Pappenheim-stained; bone marrow aspirate smear:
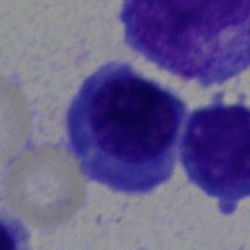
Morphological class: nucleated red blood cell.